Field centered on one cell · bone marrow smear · 40× oil immersion:
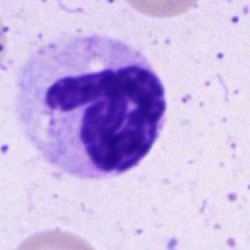
The cell shown is a segmented neutrophil.